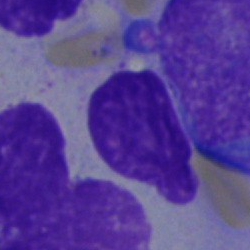 Morphology → artifact.